Bone marrow smear; May-Grünwald-Giemsa/Pappenheim stain; cell of interest centered in the field:
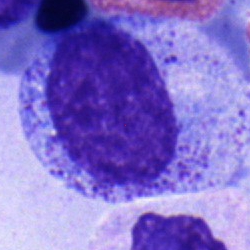 A myelocyte.